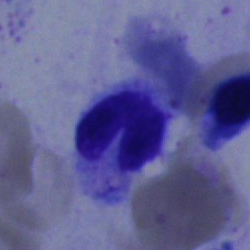
A neutrophil (band).